Bone marrow aspirate smear; 40× oil immersion
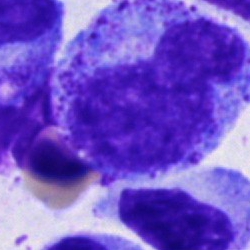

Classification — promyelocyte.